Peripheral blood smear:
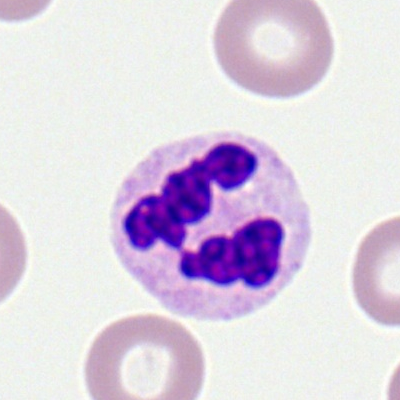 Morphological class = neutrophil (segmented).